Bone marrow aspirate smear · cell of interest centered in the field · brightfield microscopy, 40× oil immersion:
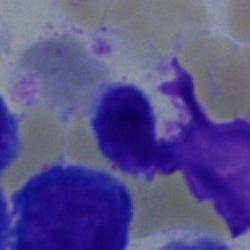
Morphology — lymphocyte.